Bone marrow smear:
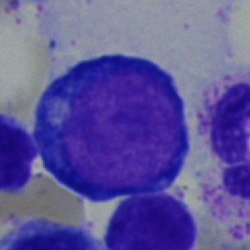Morphology — pronormoblast.